Bone marrow aspirate smear · MGG-stained — 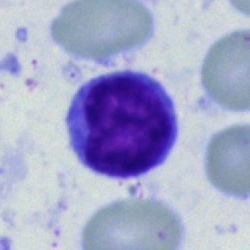

Morphology consistent with a lymphocyte.